Bone marrow aspirate smear.
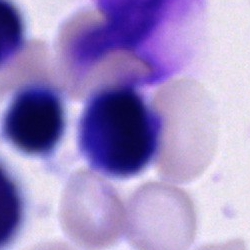
Cell type = unidentifiable cell.